Bone marrow smear: 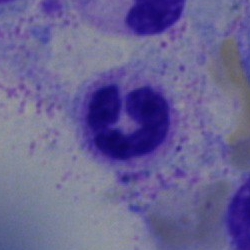 Cell — segmented neutrophil.